Bone marrow smear: 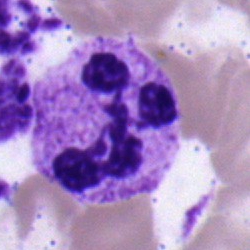

The morphological class is polymorphonuclear neutrophil.